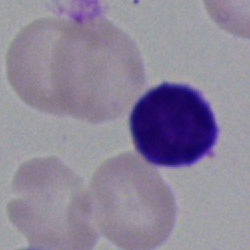
{"cell_type": "lymphocyte", "lineage": "lymphoid"}